Bone marrow smear.
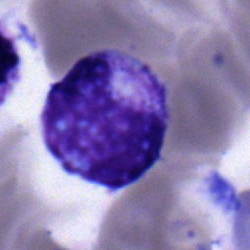 The cell type is metamyelocyte.